Bone marrow smear. Image size 250×250. Cropped around one cell:
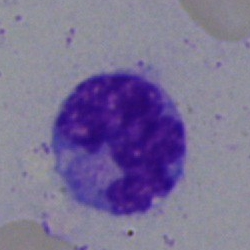

Showing a monocyte.